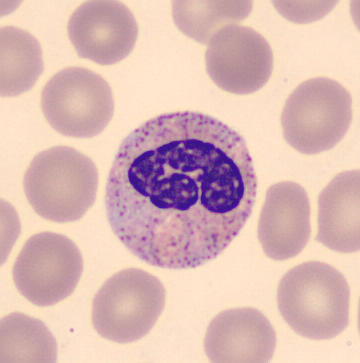 {"cell_type": "segmented neutrophil", "lineage": "myeloid"}
Preparation: 360×363 px · peripheral blood smear.